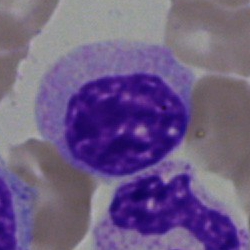

Bone marrow smear showing a myelocyte.